Bone marrow smear; 250×250; field centered on one cell.
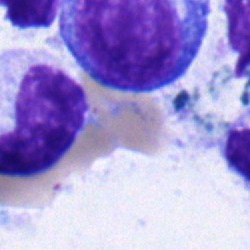 Impression — blast.